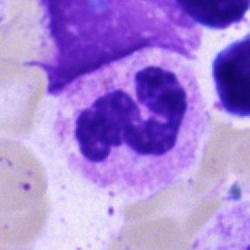

Specimen: bone marrow smear.
Cell type: segmented neutrophil.
Lineage: myeloid.